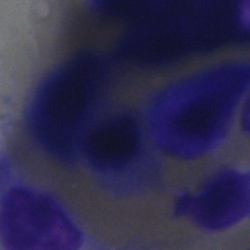

Impression — artifact.